Bone marrow aspirate smear — 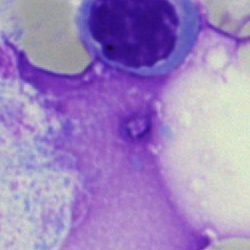Specimen: bone marrow aspirate smear.
Cell: artifact.